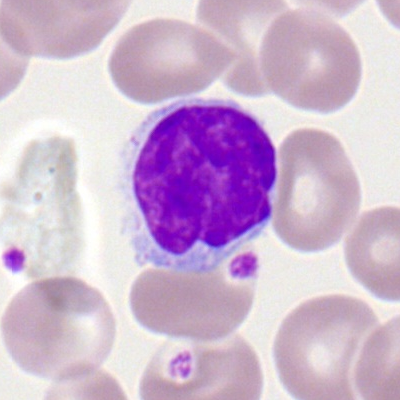
A lymphocyte on a peripheral blood smear.